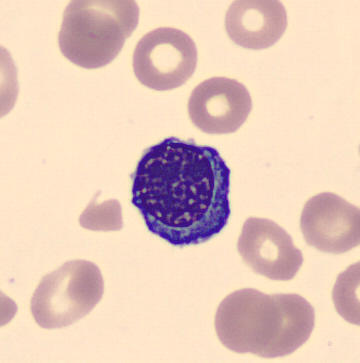 Morphology → normoblast.
Peripheral blood film; automated cell imaging (CellaVision DM96).